Peripheral blood film.
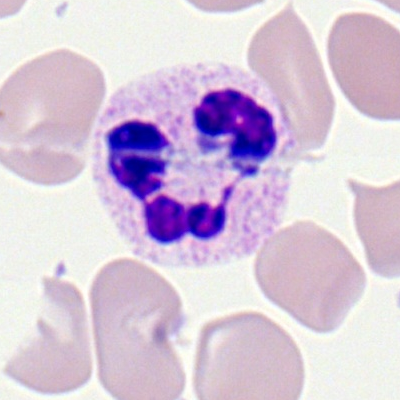

A neutrophil (segmented).